Bone marrow aspirate smear; 250×250 px
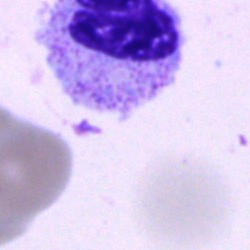 Q: What type of cell is this?
A: This is a neutrophil (segmented).